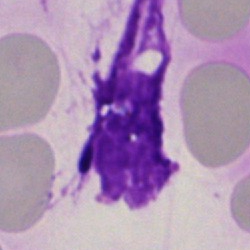 Q: What is shown here?
A: An artifact.